Bone marrow smear; image size 250×250.
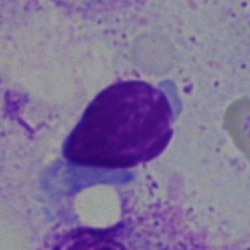Specimen: bone marrow smear.
Cell: lymphocyte.
Lineage: lymphoid.